MGG-stained; bone marrow smear.
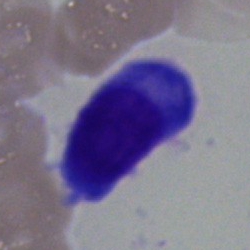
Impression — plasmacyte.